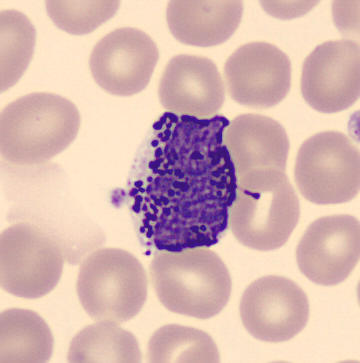 Cell type: basophil.